Bone marrow smear. Pappenheim-stained:
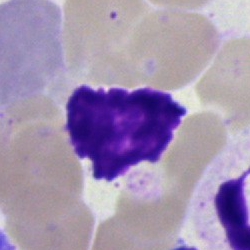 Q: What is shown here?
A: An artefact.